May-Grünwald-Giemsa stain. Bone marrow aspirate smear — 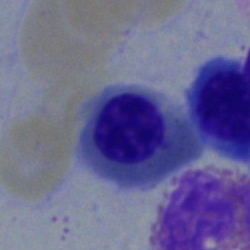Q: Identify the cell.
A: This is a nucleated red cell.